Bone marrow aspirate smear.
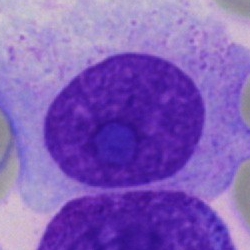

Impression — artifact.